Bone marrow smear — 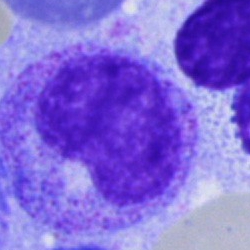The cell type is metamyelocyte.